Bone marrow smear: 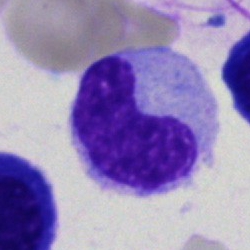Cell type — metamyelocyte.